Bone marrow smear · brightfield microscopy, 40× oil immersion.
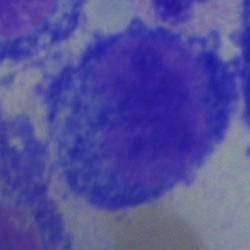 Plasmacyte.